Bone marrow smear · single-cell crop · image size 250×250: 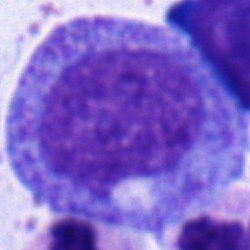

The cell shown is a progranulocyte.